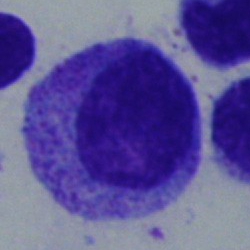 Morphology consistent with a myelocyte.